Bone marrow aspirate smear:
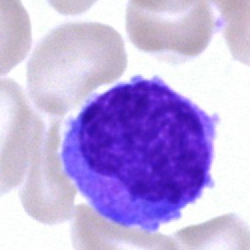 The morphological class is monocyte.